Bone marrow aspirate smear.
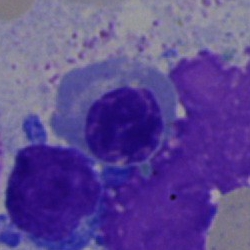

Cell — nucleated red cell.